Bone marrow smear:
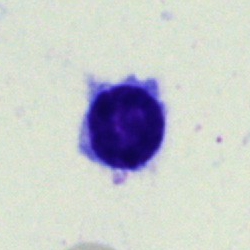
The cell type is lymphocyte.